Bone marrow aspirate smear; 250 by 250 pixels; brightfield, 40× oil-immersion objective:
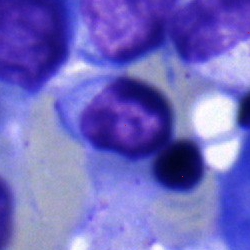
Cell at the center identified as a lymphocyte.